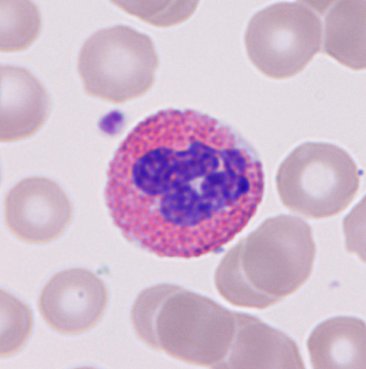

Morphological class — eosinophilic granulocyte.